Bone marrow aspirate smear — 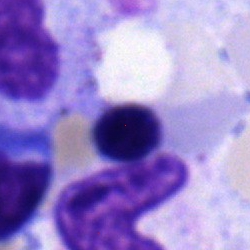 This is a nucleated red blood cell.